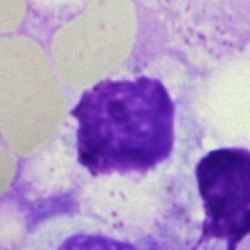Bone marrow aspirate smear, cell at the center — artefact.